Cropped around one cell. Bone marrow smear — 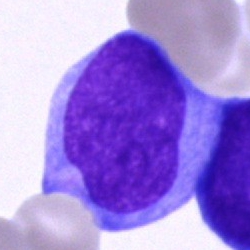 Cell type = blast.